Bone marrow smear
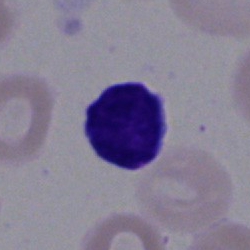

A lymphocyte.